Bone marrow aspirate smear. 250×250:
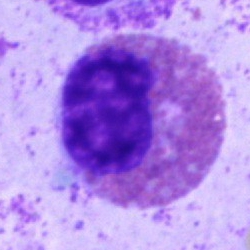

Cell at the center identified as an eosinophilic granulocyte.